Bone marrow smear; May-Grünwald-Giemsa stain — 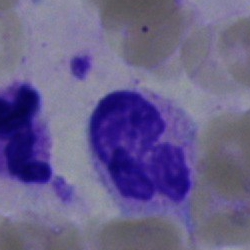
Classification: polymorphonuclear neutrophil.